Bone marrow smear — 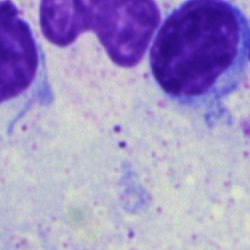
Lymphocyte.